MGG-stained. Bone marrow smear:
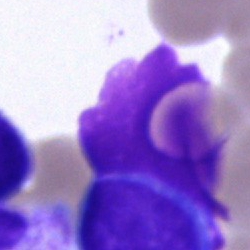
Artefact.